Bone marrow smear
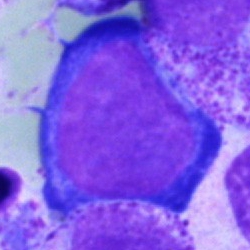Specimen: bone marrow smear.
Cell type: normoblast.